Bone marrow smear. Brightfield microscopy, 40× oil immersion. Pappenheim-stained:
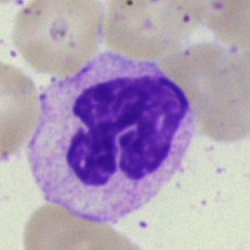Cell at the center identified as a neutrophil (segmented).